Image size 250×250; field centered on one cell; bone marrow smear:
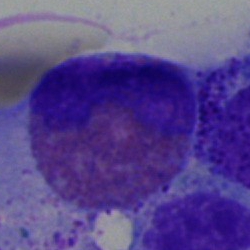

{"cell_type": "eosinophil", "lineage": "myeloid"}